Bone marrow smear:
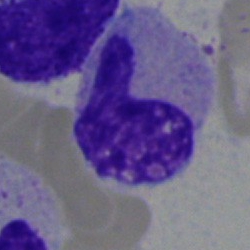

Morphology consistent with a band-form neutrophil.